Bone marrow aspirate smear
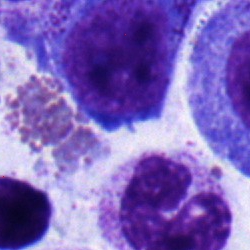Progranulocyte.